Bone marrow aspirate smear; May-Grünwald-Giemsa/Pappenheim stain:
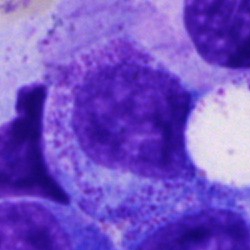
This is a progranulocyte.